Bone marrow aspirate smear:
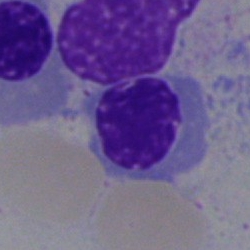

Cell — normoblast.